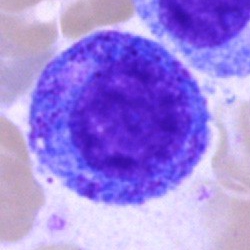

Morphology consistent with a progranulocyte.